Bone marrow aspirate smear: 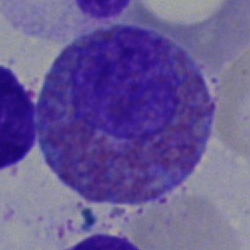 Q: What is shown here?
A: This is an eosinophil.